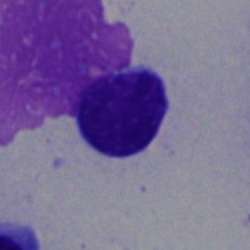Cell — lymphocyte.